Bone marrow aspirate smear; 40× objective, oil immersion — 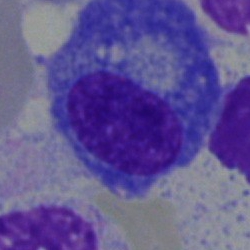
The cell shown is a plasmacyte.